Peripheral blood film
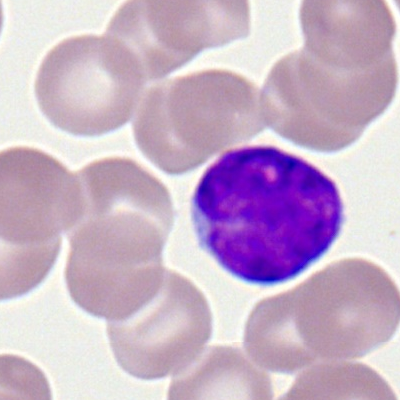
Specimen: peripheral blood smear.
Morphological class: lymphocyte.
Lineage: lymphoid.